Cropped around one cell; Pappenheim-stained; bone marrow smear: 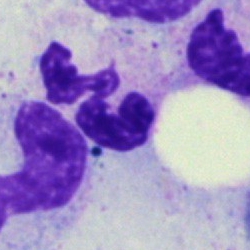Segmented neutrophil.